Bone marrow aspirate smear:
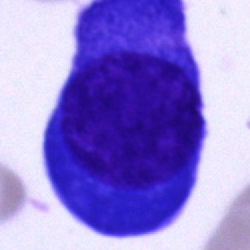Specimen: bone marrow aspirate smear.
Classification: plasmacyte.